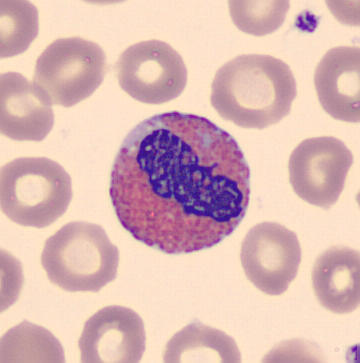Cell type: eosinophilic granulocyte. Acquisition: Peripheral blood smear · May Grünwald-Giemsa stain · 360×363.